Bone marrow aspirate smear
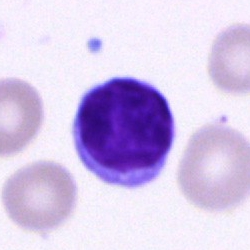Impression — lymphocyte.